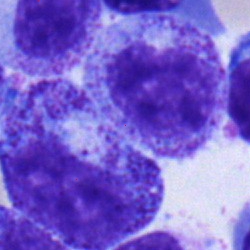
A myelocyte.